Bone marrow aspirate smear
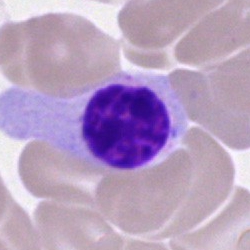

This is a nucleated red cell.